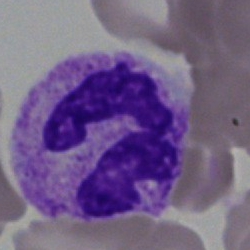Specimen: bone marrow aspirate smear.
Cell type: polymorphonuclear neutrophil.
Lineage: myeloid.